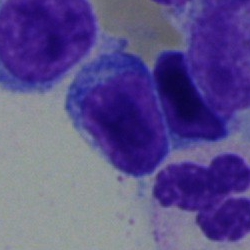 This is a lymphocyte.